Bone marrow smear · single-cell crop
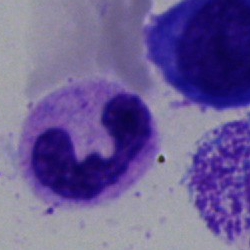The morphological class is polymorphonuclear neutrophil.